Bone marrow aspirate smear.
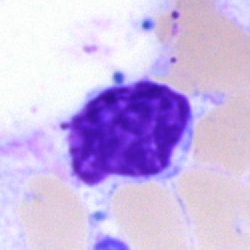
Specimen: bone marrow smear.
Cell type: artefact.